250×250 px; brightfield, 40× oil-immersion objective; bone marrow aspirate smear — 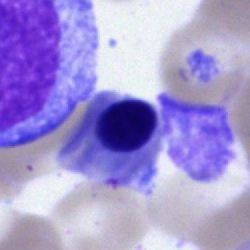

Classification: normoblast.